Bone marrow aspirate smear.
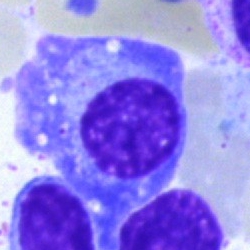 Specimen: bone marrow aspirate smear.
Classification: plasma cell.